Bone marrow aspirate smear — 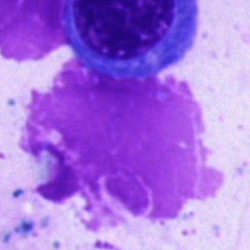Specimen: bone marrow aspirate smear.
Cell type: artefact.